Bone marrow smear — 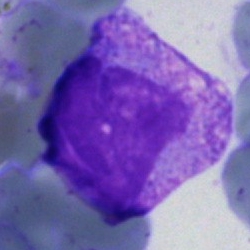 Morphology — blast cell.